Bone marrow aspirate smear: 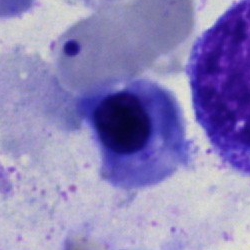Cell type — nucleated red blood cell.